Bone marrow smear
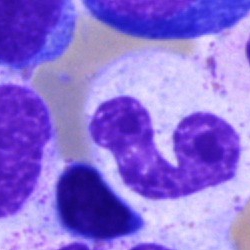
The cell shown is a band-form neutrophil.